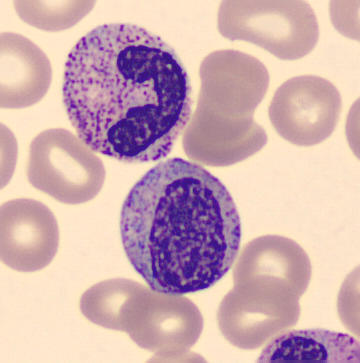Image: Peripheral blood film; single-cell crop.

Cell = myelocyte.